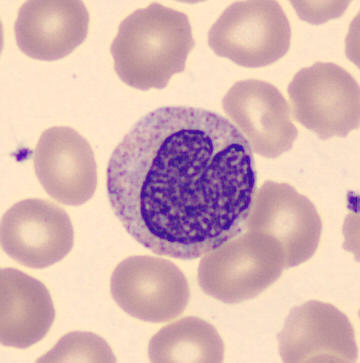
Metamyelocyte.